Peripheral blood film:
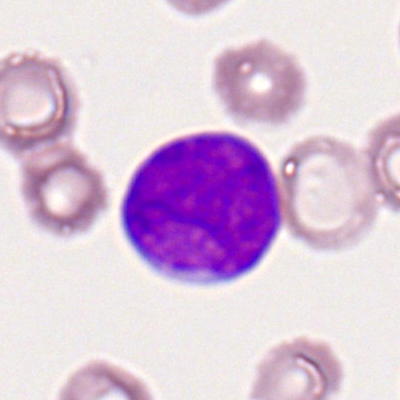 Q: What is shown here?
A: Myeloblast.